Peripheral blood film. Brightfield, 100× oil-immersion objective. 400×400:
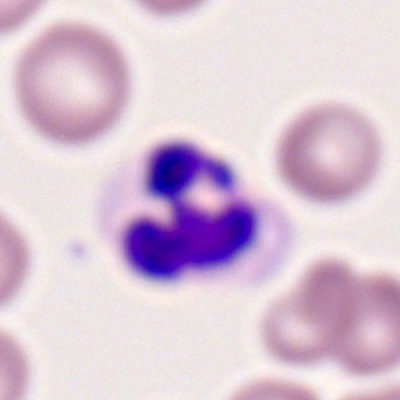Impression → neutrophil (segmented).